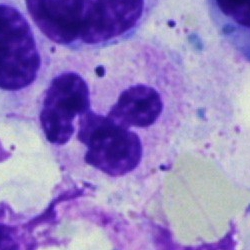Cell: segmented neutrophil.